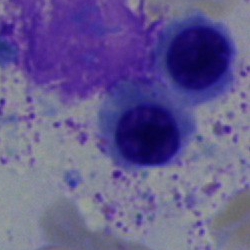
A normoblast.